Bone marrow smear
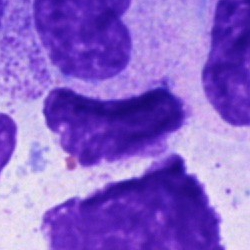

Morphology consistent with an artifact.